Bone marrow aspirate smear — 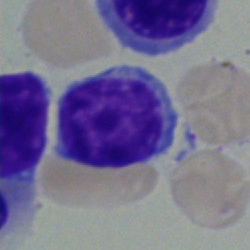 Cell type — lymphocyte.